Field centered on one cell. Bone marrow aspirate smear: 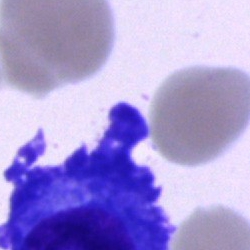A plasma cell.